Bone marrow aspirate smear.
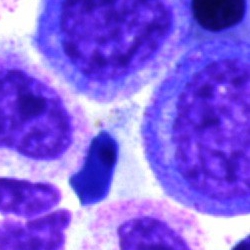
Cell at the center identified as a promyelocyte.